Peripheral blood film:
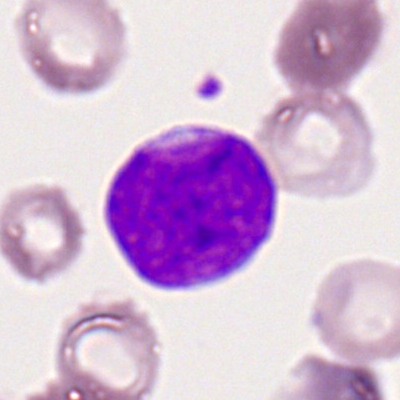 Q: Identify the cell.
A: This is a myeloid blast.